40× oil immersion · bone marrow aspirate smear · field centered on one cell: 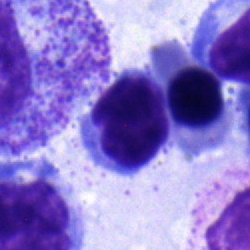 Showing a lymphocyte.